Bone marrow smear: 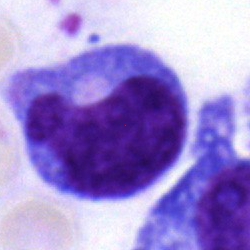 Specimen: bone marrow smear.
Cell: promyelocyte.
Lineage: myeloid.